Field centered on one cell. 250 by 250 pixels. Bone marrow aspirate smear — 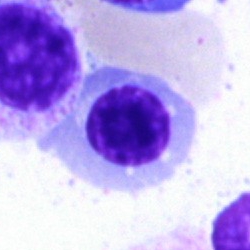Cell at the center identified as an erythroblast.